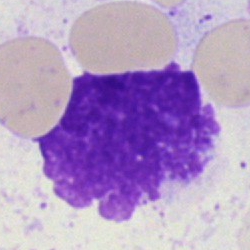Bone marrow smear showing an artefact.